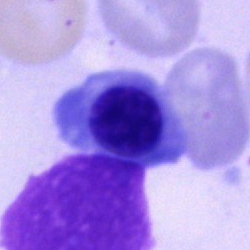

Specimen: bone marrow smear.
Cell type: normoblast.